Peripheral blood smear. Brightfield, 100× oil-immersion objective: 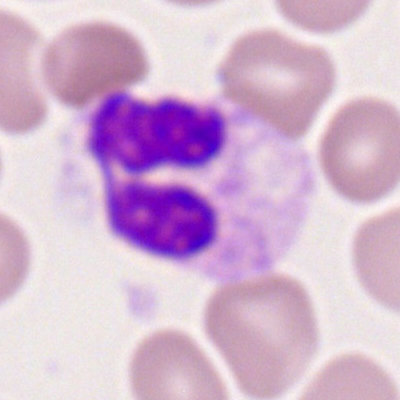Showing a segmented neutrophil.